Bone marrow aspirate smear; 250 by 250 pixels; field centered on one cell:
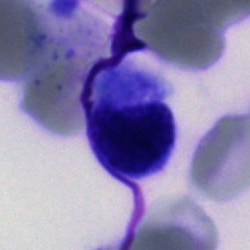 Specimen: bone marrow aspirate smear.
Morphological class: unidentifiable cell.